Bone marrow smear; May-Grünwald-Giemsa/Pappenheim stain; brightfield microscopy, 40× oil immersion — 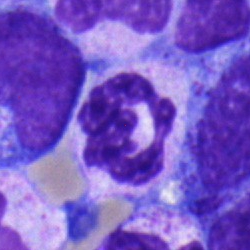 Showing a neutrophil (segmented).